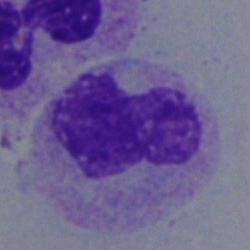 Q: What cell is this?
A: It is a stab cell.